Brightfield microscopy, 40× oil immersion · bone marrow smear · MGG-stained — 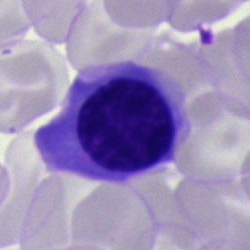 The cell is nucleated red blood cell.